Bone marrow aspirate smear:
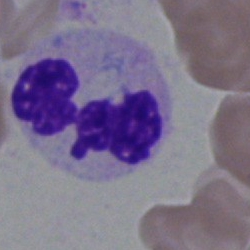

The cell shown is a polymorphonuclear neutrophil.